Bone marrow smear: 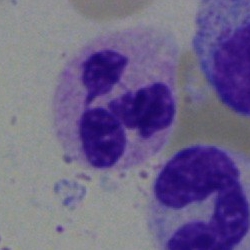 Classification = polymorphonuclear neutrophil.